Peripheral blood film.
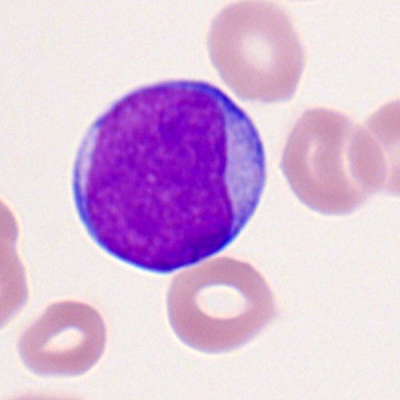Cell at the center identified as a myeloid blast.